Bone marrow smear
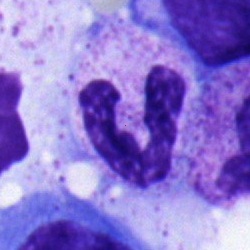
Q: What is the morphological classification of this cell?
A: This is a neutrophil (segmented).